Bone marrow aspirate smear
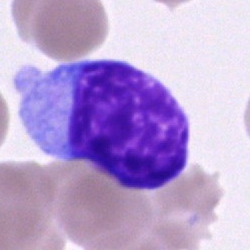 The cell shown is a blast.